Bone marrow aspirate smear; Pappenheim-stained: 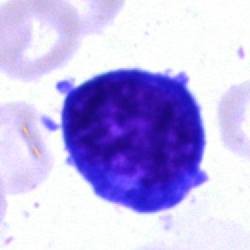 Q: What is shown here?
A: This is a blast.